Bone marrow smear
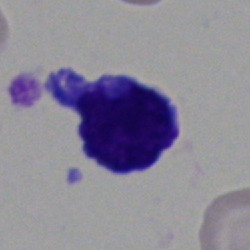Specimen: bone marrow smear.
Morphological class: blast cell.